Bone marrow aspirate smear:
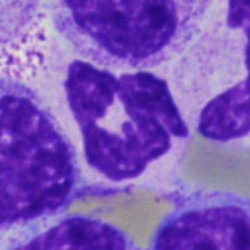 Morphological class = segmented neutrophil.